Bone marrow aspirate smear; brightfield microscopy, 40× oil immersion — 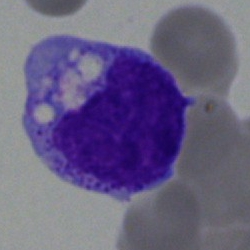 A monocyte.